Bone marrow aspirate smear; 250 by 250 pixels:
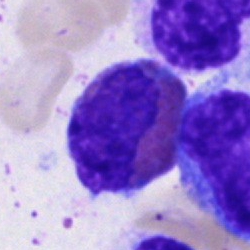Q: What is the morphological classification of this cell?
A: An eosinophilic granulocyte.